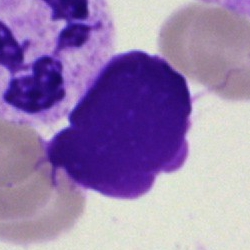Specimen: bone marrow smear.
Classification: artefact.